Bone marrow aspirate smear: 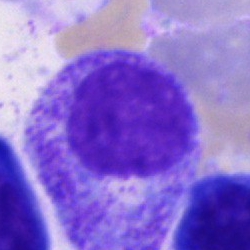
Q: What cell is this?
A: This is a promyelocyte.